Bone marrow aspirate smear.
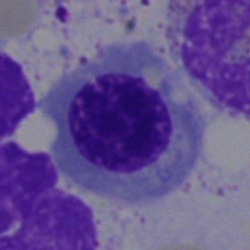 Erythroblast.